Peripheral blood smear.
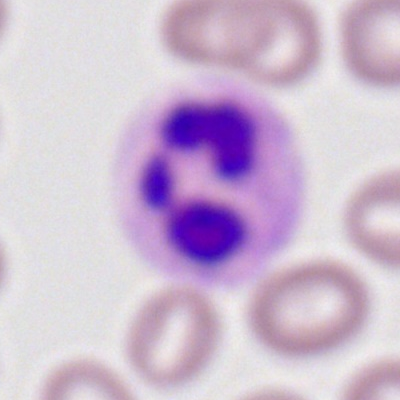
Q: Which cell type is shown here?
A: This is a neutrophil (segmented).